Bone marrow smear — 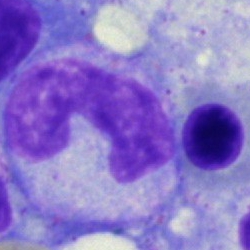
Morphology consistent with a band-form neutrophil.